40× oil immersion. Cropped around one cell. Bone marrow aspirate smear — 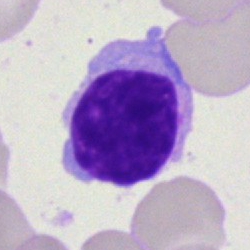 Lymphocyte.